Bone marrow aspirate smear · Pappenheim-stained
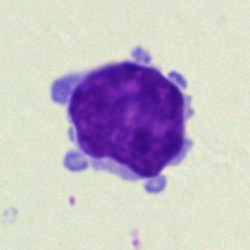

Specimen: bone marrow smear.
Classification: lymphocyte.
Lineage: lymphoid.